Image size 250×250; cropped around one cell; bone marrow aspirate smear — 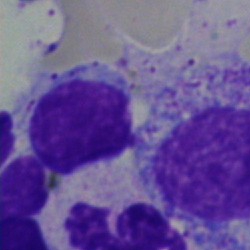 Morphological class = lymphocyte.